Bone marrow aspirate smear:
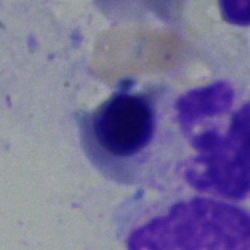Cell at the center identified as an erythroblast.